Bone marrow aspirate smear.
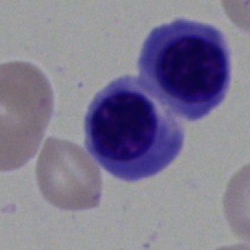 Q: What is the morphological classification of this cell?
A: This is a normoblast.